Bone marrow aspirate smear: 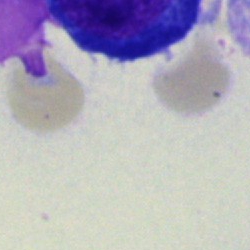

Cell type: artefact.